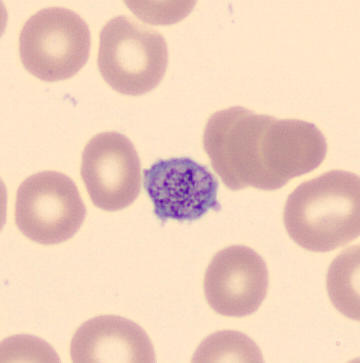
Morphology — platelet (thrombocyte).